Bone marrow aspirate smear. Image size 250×250: 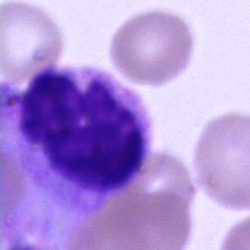

The classification is polymorphonuclear neutrophil.